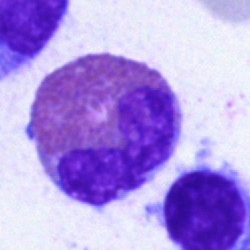 Bone marrow smear showing an eosinophil.